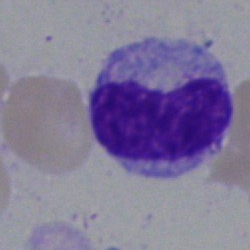 Q: What is the morphological classification of this cell?
A: A metamyelocyte.